Bone marrow aspirate smear:
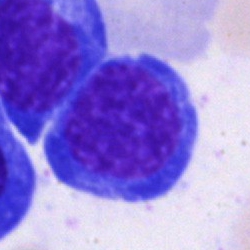 A nucleated red cell.